Bone marrow aspirate smear:
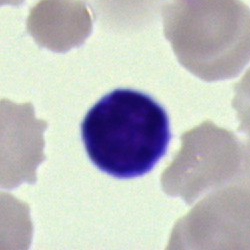 Cell type: lymphocyte.